Cropped around one cell. Bone marrow smear — 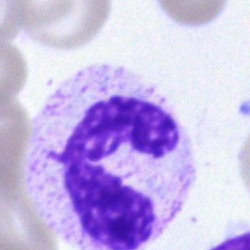
Specimen: bone marrow aspirate smear.
Classification: neutrophil (segmented).
Lineage: myeloid.